Brightfield microscopy, 40× oil immersion. Bone marrow smear — 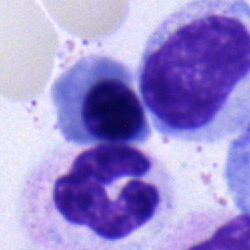This is a nucleated red cell.